Bone marrow smear:
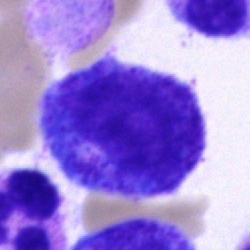A promyelocyte.